40× oil immersion. MGG-stained. Bone marrow aspirate smear
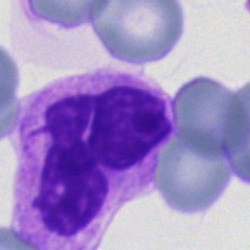Cell at the center identified as a polymorphonuclear neutrophil.